250×250 px · bone marrow smear:
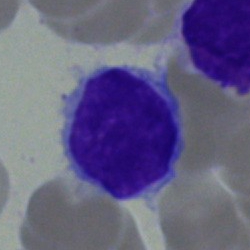

Cell at the center identified as a lymphocyte.